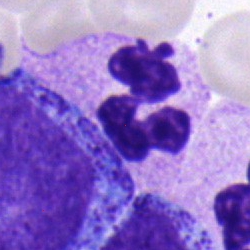

Segmented neutrophil.